Bone marrow aspirate smear
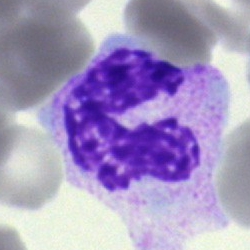This is a neutrophil (segmented).